Image size 250×250; bone marrow aspirate smear: 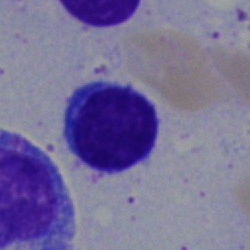Showing a lymphocyte.